Bone marrow aspirate smear.
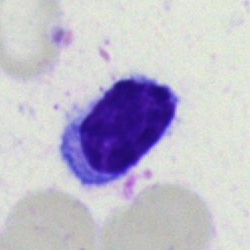Lymphocyte.